Bone marrow aspirate smear. Field centered on one cell.
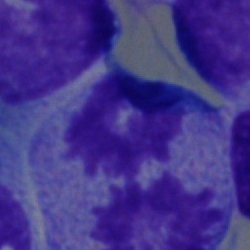The classification is artefact.